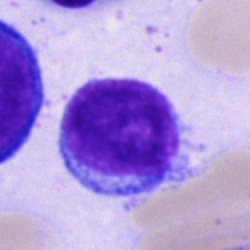Q: What type of cell is this?
A: A lymphocyte.